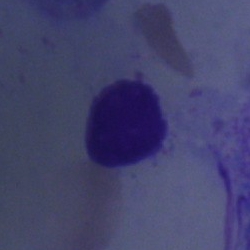
Morphology — lymphocyte.